Bone marrow aspirate smear: 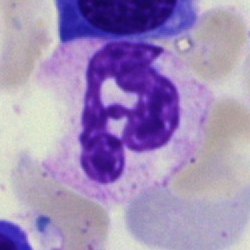

Polymorphonuclear neutrophil.